Cell of interest centered in the field; bone marrow smear; May-Grünwald-Giemsa stain:
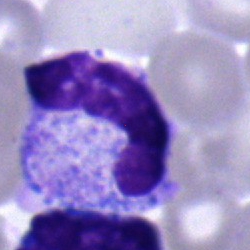
Morphological class = band neutrophil.